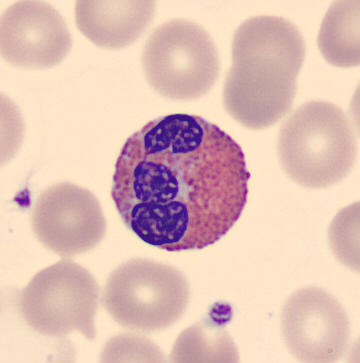Morphology — eosinophilic granulocyte. Acquisition: Peripheral blood film.